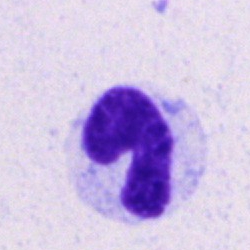
Morphology consistent with a band-form neutrophil.